Bone marrow aspirate smear; single-cell crop; 40× objective, oil immersion — 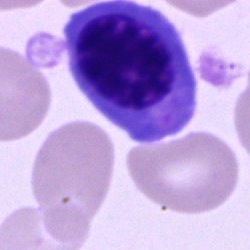 Nucleated red blood cell.